Image size 250×250. Bone marrow smear. Brightfield, 40× oil-immersion objective
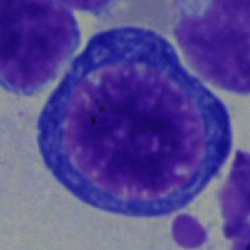

This is a pronormoblast.